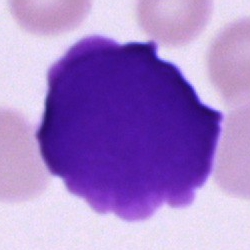 The cell type is artifact.